Bone marrow smear
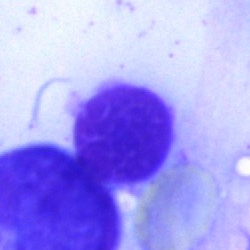{"cell_type": "artifact"}